Cropped around one cell; bone marrow aspirate smear; 250 by 250 pixels — 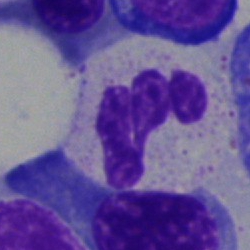 Morphology consistent with a polymorphonuclear neutrophil.